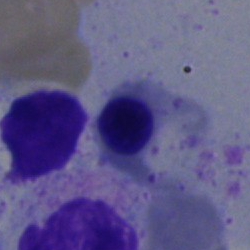 Impression — normoblast.